Bone marrow aspirate smear · image size 250×250.
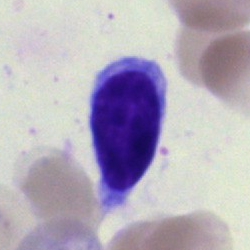

The cell is lymphocyte.